Brightfield, 40× oil-immersion objective · bone marrow smear · 250 by 250 pixels: 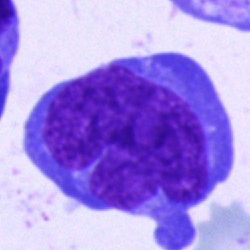 A blast.